Bone marrow smear · 250 by 250 pixels — 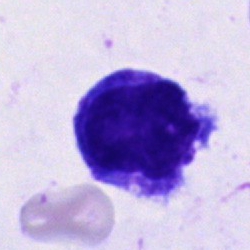
Classification: unidentifiable cell.